Bone marrow smear · 250 by 250 pixels.
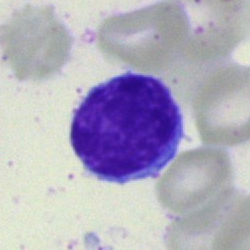 The cell is lymphocyte.